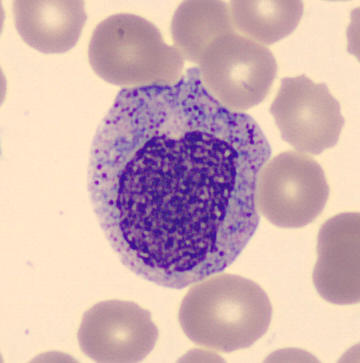
Q: What type of cell is this?
A: It is a promyelocyte. Preparation: Automated cell imaging (CellaVision DM96) · peripheral blood smear · cell of interest centered in the field.